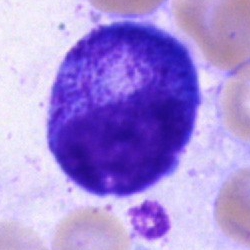
A progranulocyte.